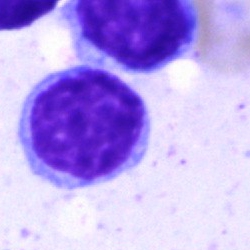Classification — lymphocyte.